Bone marrow smear
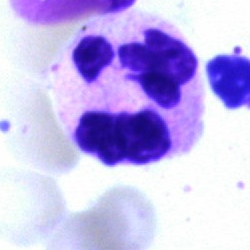
Morphology consistent with a segmented neutrophil.